Bone marrow smear
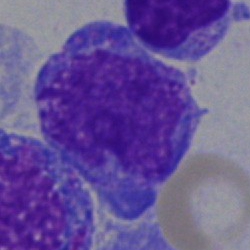
A monocyte.